40× oil immersion; bone marrow smear: 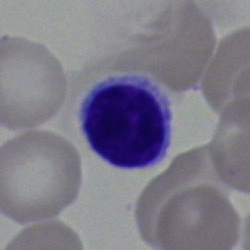

Cell: lymphocyte.